Cell of interest centered in the field; bone marrow aspirate smear; 40× oil immersion: 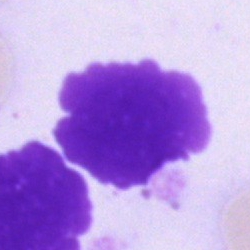The cell shown is an artefact.